Bone marrow aspirate smear; single-cell crop; 250×250 px: 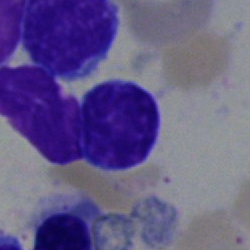

Q: Identify the cell.
A: A lymphocyte.